Cell of interest centered in the field · bone marrow aspirate smear · brightfield, 40× oil-immersion objective: 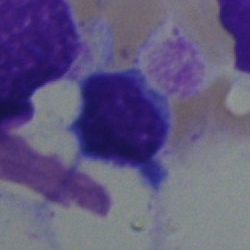

Q: What type of cell is this?
A: It is a lymphocyte.